Bone marrow aspirate smear. Image size 250×250: 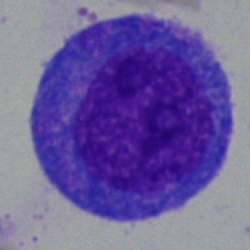 Morphology consistent with a progranulocyte.